Bone marrow smear
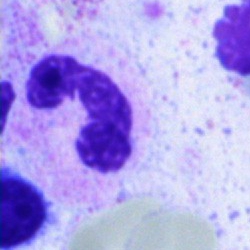 Morphology → segmented neutrophil.